MGG-stained; 40× oil immersion; bone marrow aspirate smear.
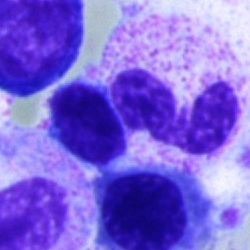Morphological class = segmented neutrophil.